Peripheral blood film: 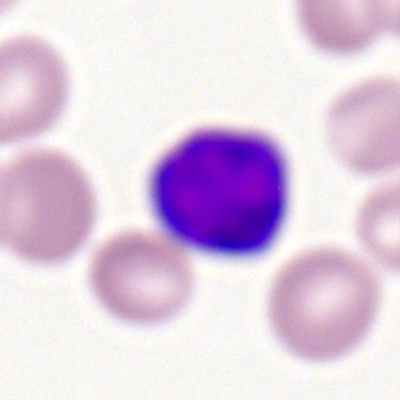 Q: Identify the cell.
A: Lymphocyte.